Bone marrow smear: 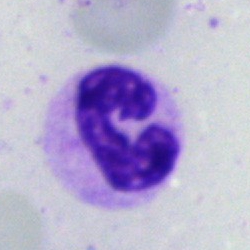 Q: Which cell type is shown here?
A: Polymorphonuclear neutrophil.